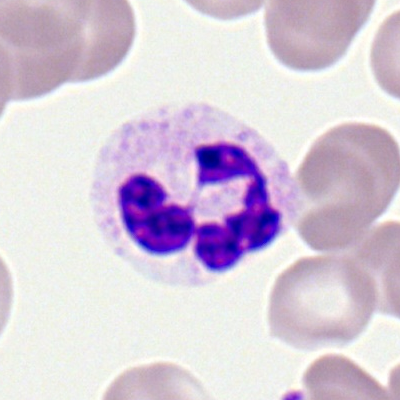
Morphology → polymorphonuclear neutrophil.